Bone marrow aspirate smear:
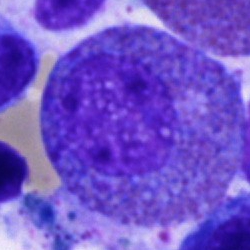The cell is eosinophil.